Bone marrow smear; 250 by 250 pixels:
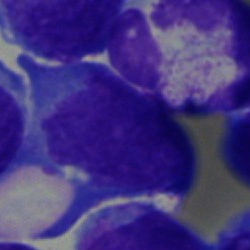
Morphology → blast.